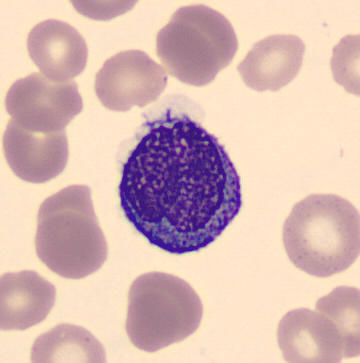

Q: Which cell type is shown here?
A: Monocyte.